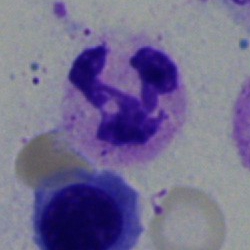

Cell: segmented neutrophil.